Peripheral blood film:
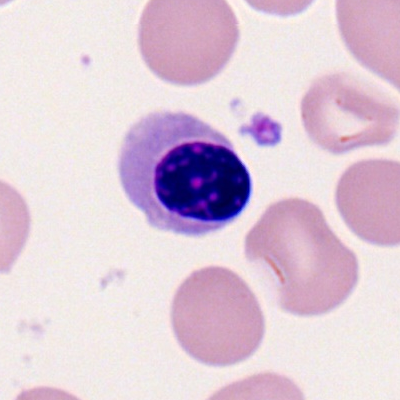 Q: What cell is this?
A: It is a normoblast.